Bone marrow smear. May-Grünwald-Giemsa/Pappenheim stain:
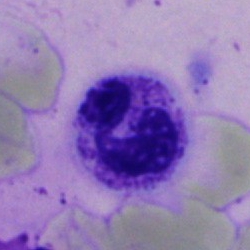A polymorphonuclear neutrophil.